Peripheral blood film. May Grünwald-Giemsa stain. Field centered on one cell.
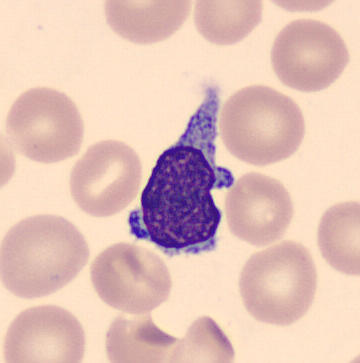Cell: lymphocyte.